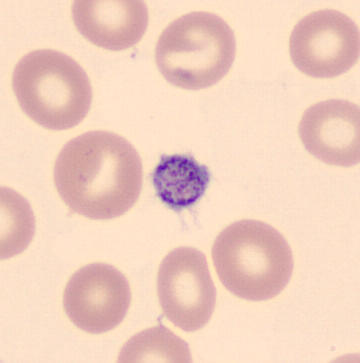Peripheral blood film.
Identified as a platelet (thrombocyte).